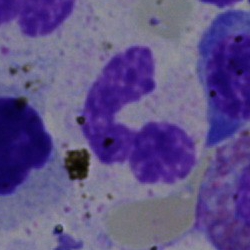Classification — polymorphonuclear neutrophil.